Peripheral blood film · Romanowsky stain · cropped around one cell:
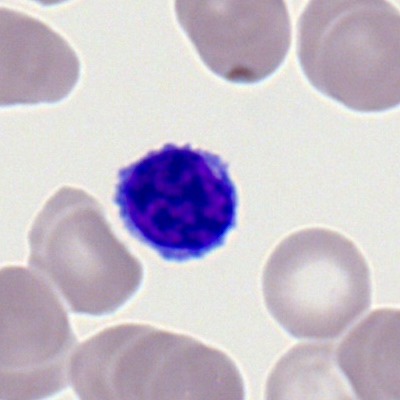

Classification — lymphocyte.